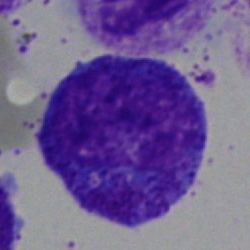The cell shown is a promyelocyte.